Bone marrow smear. Field centered on one cell.
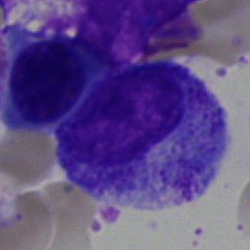
The cell shown is a progranulocyte.